May-Grünwald-Giemsa stain. Bone marrow aspirate smear. Field centered on one cell:
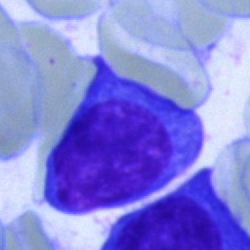
A plasma cell.